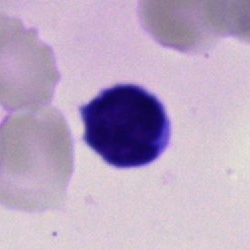
Bone marrow aspirate smear, cell at the center — lymphocyte.